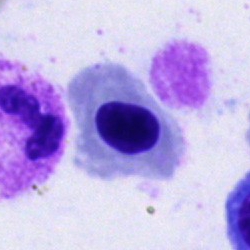
Q: Identify the cell.
A: This is a normoblast.